250 by 250 pixels; bone marrow smear — 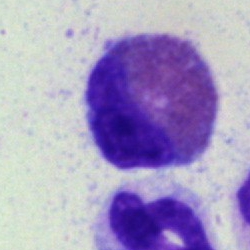Morphological class: eosinophil.